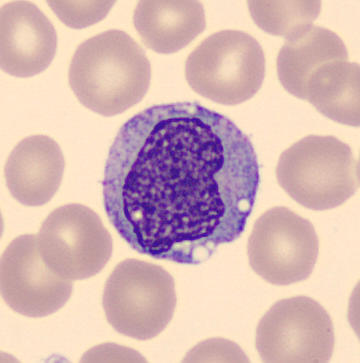 Morphology consistent with a monocyte.